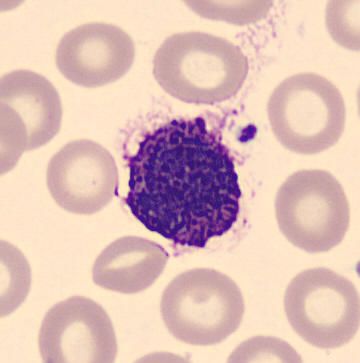 Q: What cell is this?
A: Basophil.